Bone marrow smear — 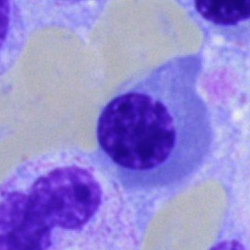 Morphological class: erythroblast.